Bone marrow aspirate smear · field centered on one cell: 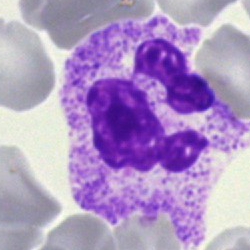 Cell — neutrophil (segmented).